Bone marrow aspirate smear; brightfield microscopy, 40× oil immersion — 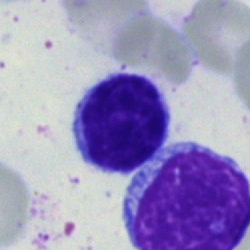Lymphocyte.